Bone marrow smear · Pappenheim-stained.
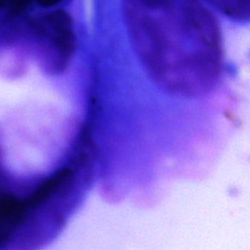 Morphology → artifact.